Bone marrow aspirate smear; 40× objective, oil immersion; cell of interest centered in the field
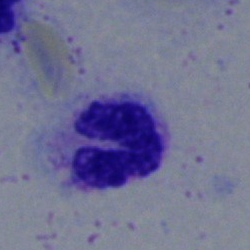
Morphology — segmented neutrophil.